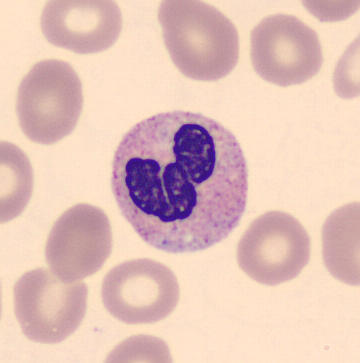
Showing a band-form neutrophil. Acquisition: Peripheral blood smear.